Bone marrow aspirate smear
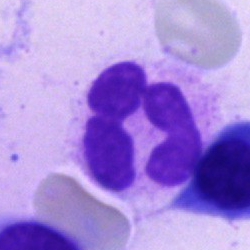
Q: What cell is this?
A: Segmented neutrophil.